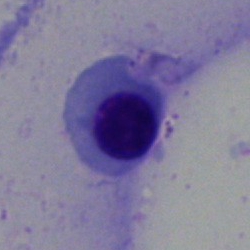
This is a normoblast.